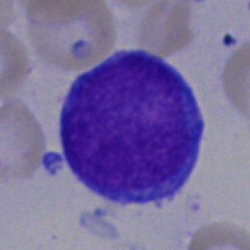
Cell at the center identified as a blast.